Bone marrow aspirate smear: 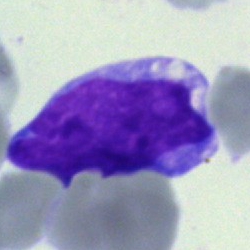

A blast.